Bone marrow aspirate smear. Pappenheim-stained: 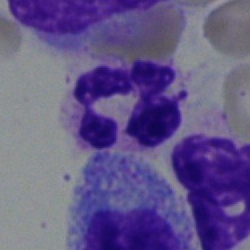

Specimen: bone marrow smear.
Morphological class: neutrophil (segmented).
Lineage: myeloid.